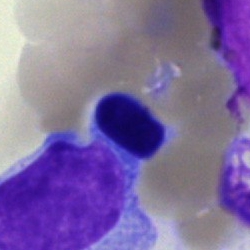
The cell type is lymphocyte.